Bone marrow aspirate smear.
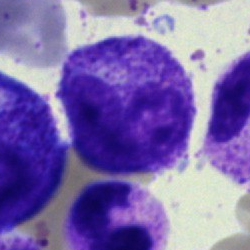

The cell is metamyelocyte.